Bone marrow aspirate smear
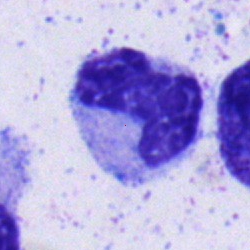

Morphology → band-form neutrophil.